Field centered on one cell; 40× oil immersion; bone marrow smear: 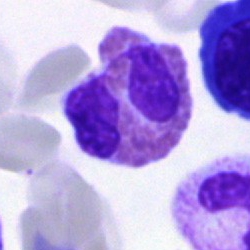 Morphology — eosinophilic granulocyte.